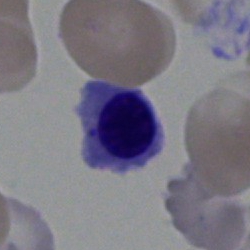 Nucleated red cell.